Bone marrow smear. Brightfield, 40× oil-immersion objective
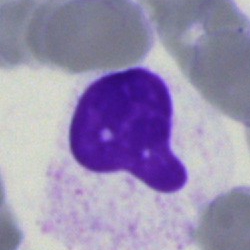
Cell at the center identified as an artifact.